Peripheral blood smear.
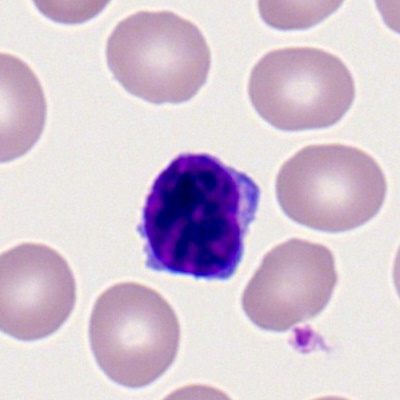The cell shown is a typical lymphocyte.